Image size 250×250 · bone marrow aspirate smear: 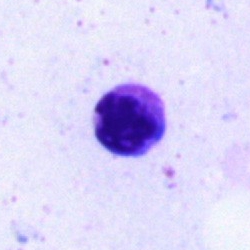Specimen: bone marrow aspirate smear.
Cell: artefact.